Bone marrow smear
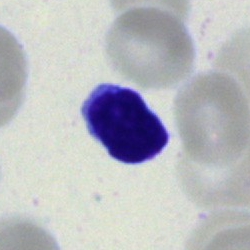 The cell shown is a lymphocyte.